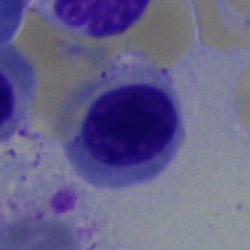
Cell type — normoblast.